Bone marrow smear
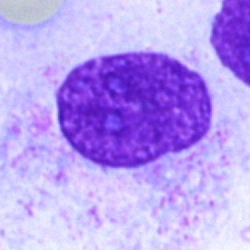
Specimen: bone marrow smear.
Morphological class: artifact.